Bone marrow aspirate smear · 250 by 250 pixels
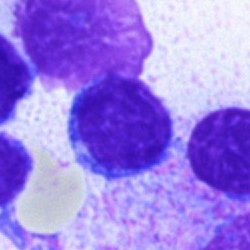

Morphology consistent with a lymphocyte.